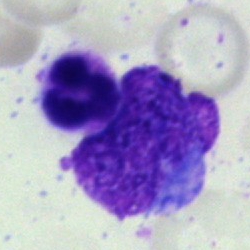

Cell = artefact.